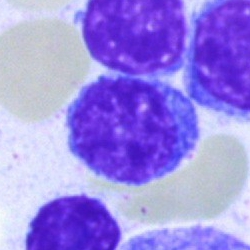 Cell — lymphocyte.